Peripheral blood film. Cell of interest centered in the field.
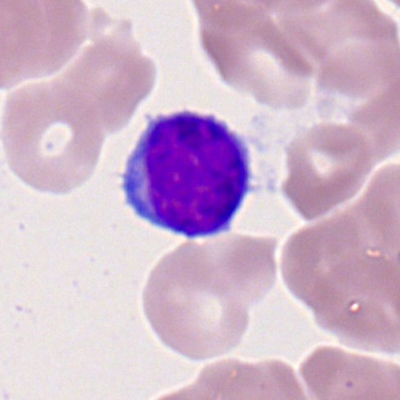 The morphological class is typical lymphocyte.